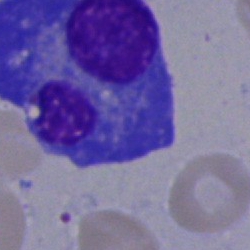

Cell: plasmacyte.